Bone marrow aspirate smear:
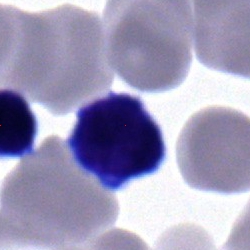

Lymphocyte.